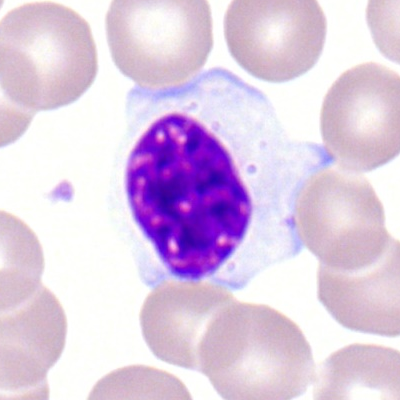A lymphocyte on a peripheral blood smear.